40× oil immersion; bone marrow smear; cropped around one cell.
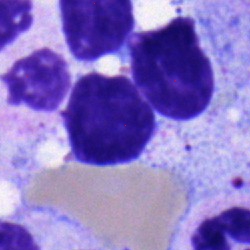

The morphological class is lymphocyte.